Brightfield, 40× oil-immersion objective. Bone marrow smear. 250×250 px.
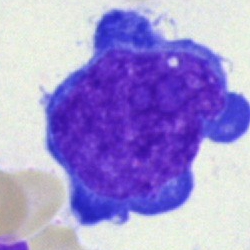

The classification is blast cell.